Bone marrow aspirate smear.
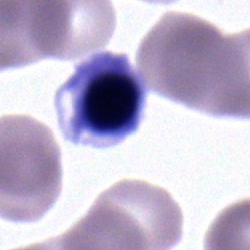
Cell: erythroblast.